Bone marrow smear · 250 by 250 pixels — 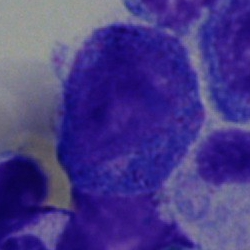Morphology consistent with a progranulocyte.